Bone marrow smear — 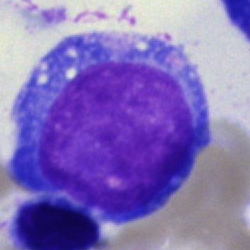The morphological class is blast cell.